Bone marrow smear: 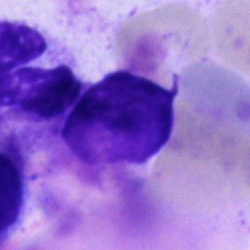 The classification is artefact.